Bone marrow aspirate smear; brightfield microscopy, 40× oil immersion; 250×250 px — 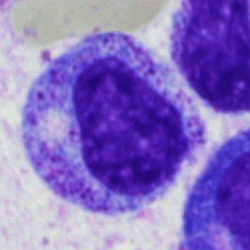

A progranulocyte.